Field centered on one cell; bone marrow smear — 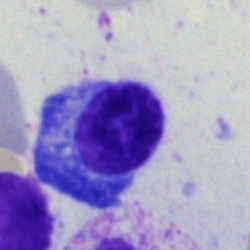Plasma cell.